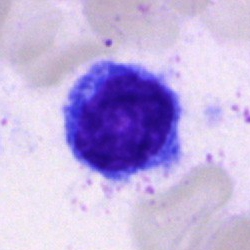

Q: What type of cell is this?
A: A lymphocyte.